Bone marrow aspirate smear — 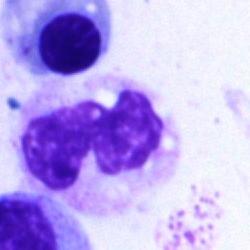Specimen: bone marrow aspirate smear.
Classification: polymorphonuclear neutrophil.